Bone marrow smear: 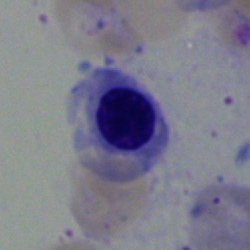

Morphology consistent with a nucleated red blood cell.